Bone marrow aspirate smear; brightfield, 40× oil-immersion objective; cropped around one cell:
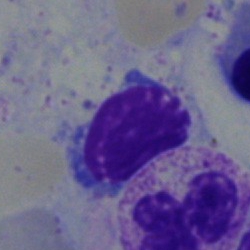Morphology → nucleated red cell.